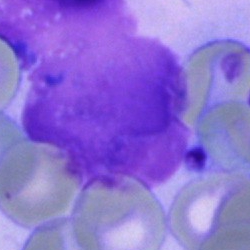 Q: What is shown here?
A: An artifact.